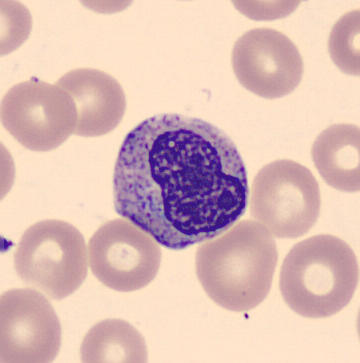 Impression → metamyelocyte.
Preparation: Peripheral blood film; May-Grünwald-Giemsa-stained; automated cell imaging (CellaVision DM96).